Bone marrow smear: 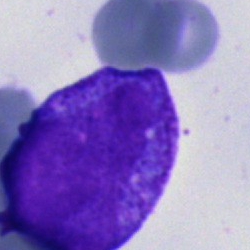 Classification = blast cell.